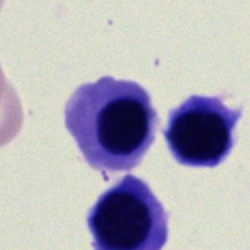
Cell type: erythroblast.